Bone marrow aspirate smear; cell of interest centered in the field: 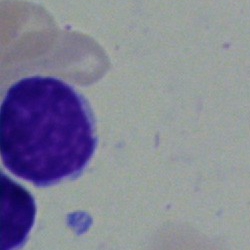 Specimen: bone marrow aspirate smear.
Classification: lymphocyte.
Lineage: lymphoid.